May-Grünwald-Giemsa stain. Bone marrow aspirate smear:
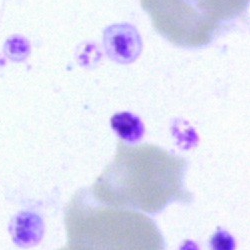Specimen: bone marrow smear.
Cell: artefact.